Single-cell crop; bone marrow aspirate smear; 250 by 250 pixels — 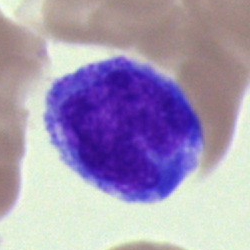 Impression — monocyte.